Brightfield, 40× oil-immersion objective · bone marrow smear:
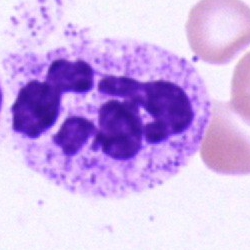
Morphology — polymorphonuclear neutrophil.